Bone marrow smear:
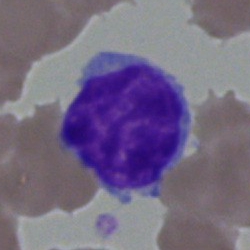 Showing a lymphocyte.